Bone marrow smear:
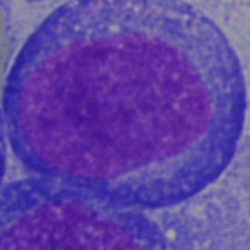Impression → blast cell.